Bone marrow aspirate smear
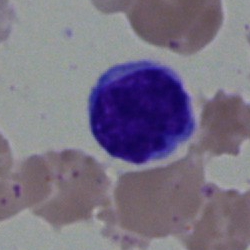

Showing a lymphocyte.